Bone marrow smear: 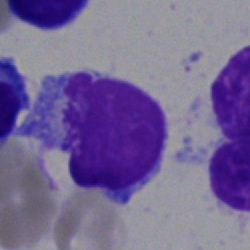
Morphological class — lymphocyte.